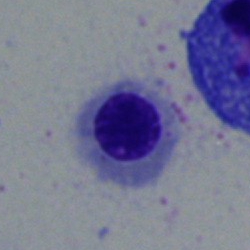
Erythroblast.